Bone marrow aspirate smear — 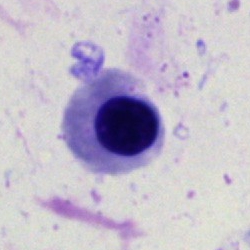
Classification = normoblast.